Bone marrow aspirate smear · image size 250×250.
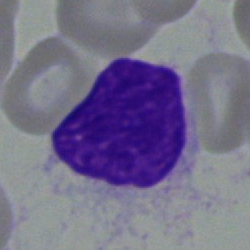
Specimen: bone marrow aspirate smear.
Classification: artefact.